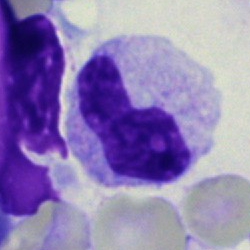 A band-form neutrophil.